Bone marrow smear:
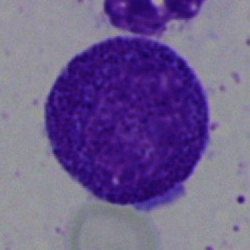 Promyelocyte.